Bone marrow smear.
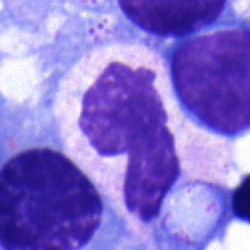
Impression — neutrophil (band).